Bone marrow aspirate smear.
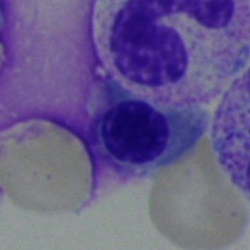
Morphology — normoblast.